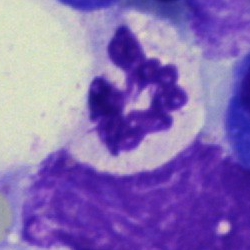
Cell type: neutrophil (segmented).